Bone marrow smear: 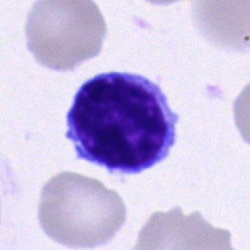
Impression — lymphocyte.